Bone marrow aspirate smear — 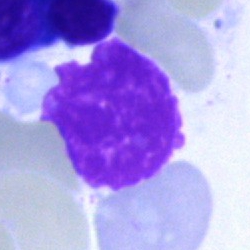

Impression — artifact.